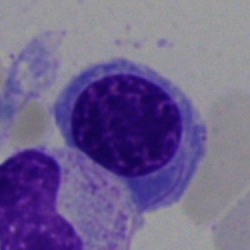

Impression → erythroblast.